Bone marrow aspirate smear · 40× objective, oil immersion
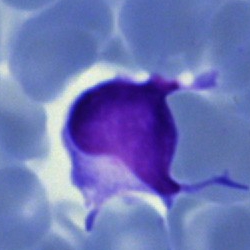 A lymphocyte.